Bone marrow smear:
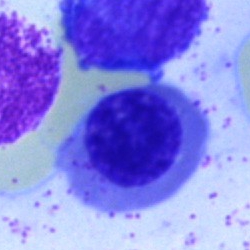Cell type — erythroblast.